Bone marrow smear; Pappenheim-stained:
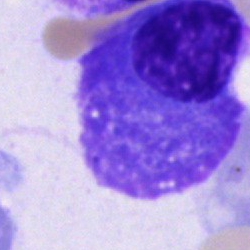Morphology — plasma cell.